Bone marrow aspirate smear: 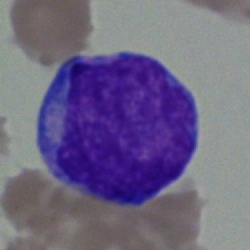 Q: Identify the cell.
A: A blast.